Bone marrow smear.
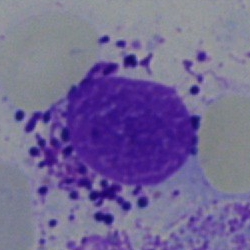

Q: Identify the cell.
A: This is a basophil.